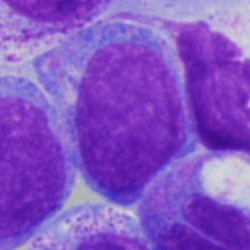

{"cell_type": "blast"}